Bone marrow aspirate smear: 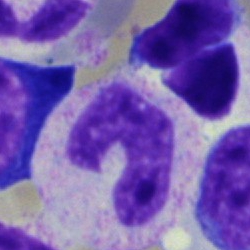

A neutrophil (band).